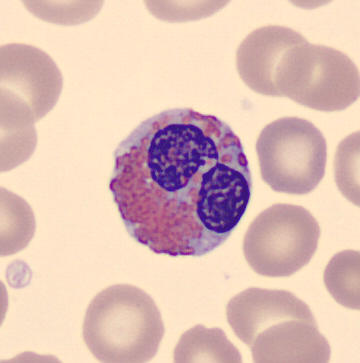
Specimen: peripheral blood film.
Classification: eosinophil.
Lineage: myeloid. Acquisition: Imaged on a CellaVision DM96 analyser.